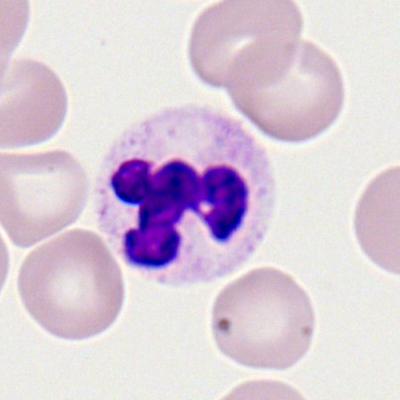

Morphology — polymorphonuclear neutrophil.